Bone marrow aspirate smear. Field centered on one cell: 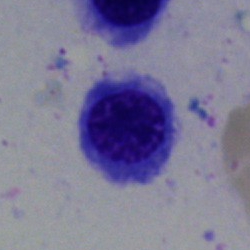
Cell = erythroblast.